Bone marrow smear:
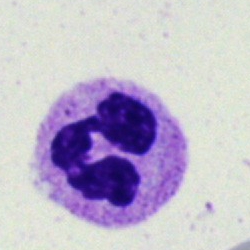This is a neutrophil (segmented).